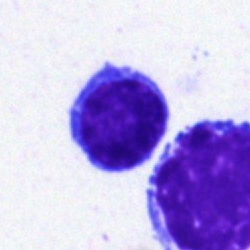Cell: lymphocyte.